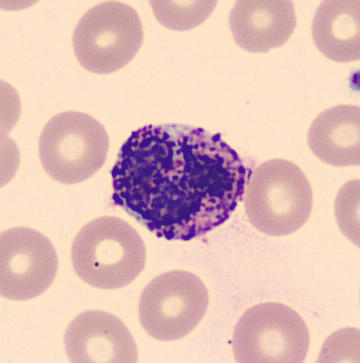 Preparation: Peripheral blood smear.

Showing a basophil.